May-Grünwald-Giemsa/Pappenheim stain · bone marrow smear
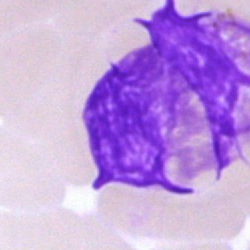 Artifact.